Bone marrow aspirate smear: 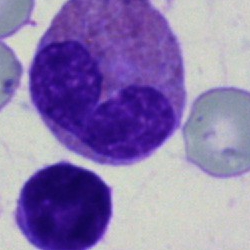 Cell: eosinophil.